Bone marrow smear.
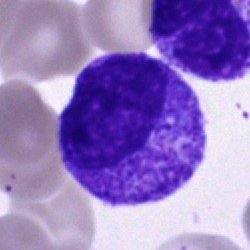

The cell shown is a myelocyte.